Cropped around one cell · brightfield microscopy, 40× oil immersion · bone marrow smear
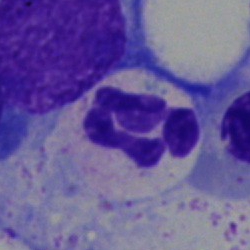
Showing a neutrophil (segmented).